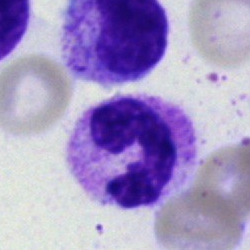 Q: Which cell type is shown here?
A: Neutrophil (segmented).